Peripheral blood smear; 400 by 400 pixels: 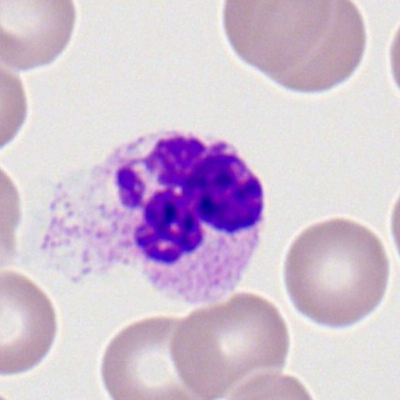 Showing a segmented neutrophil.